Brightfield, 40× oil-immersion objective · bone marrow smear:
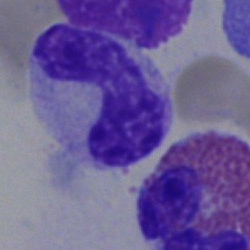 {"cell_type": "band-form neutrophil", "lineage": "myeloid"}